Bone marrow smear
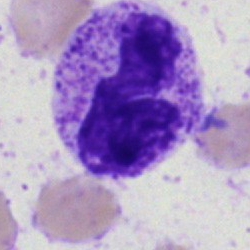 Cell type = segmented neutrophil.